250 by 250 pixels · single-cell crop · bone marrow smear
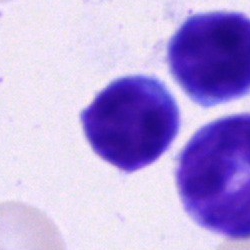Impression — lymphocyte.